Bone marrow smear. Cell of interest centered in the field.
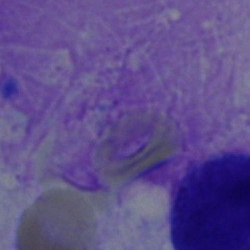 Specimen: bone marrow smear.
Cell type: artifact.